Bone marrow smear. 40× oil immersion — 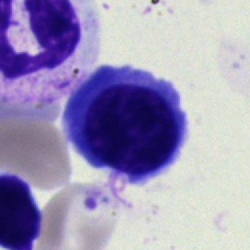

Showing a nucleated red cell.